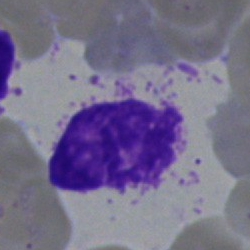
Morphology consistent with an artifact.